Pappenheim-stained; brightfield microscopy, 40× oil immersion; bone marrow smear: 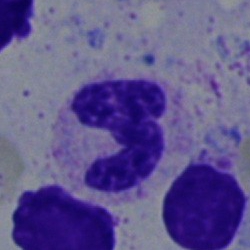 Cell — polymorphonuclear neutrophil.